Bone marrow aspirate smear
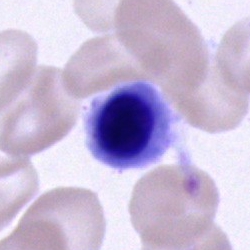Erythroblast.